Bone marrow smear:
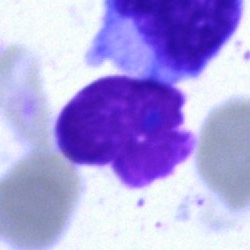
Artifact.